Peripheral blood film · 400×400 px — 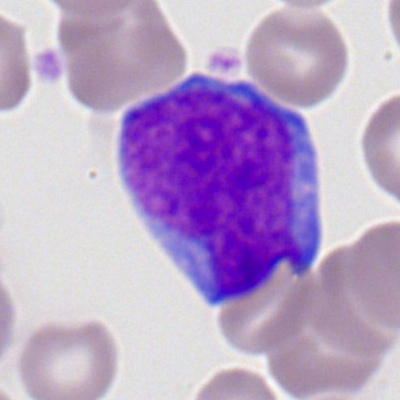The cell shown is a myeloid blast.